Bone marrow aspirate smear. Image size 250×250 — 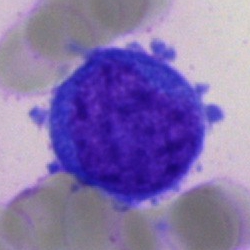
{"cell_type": "blast"}